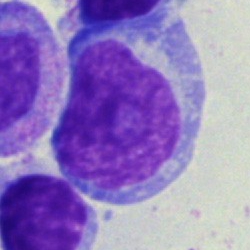
Morphology — blast.